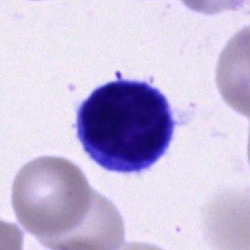
The cell shown is a lymphocyte.